Bone marrow smear: 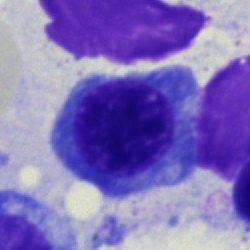Classification = normoblast.